Bone marrow aspirate smear:
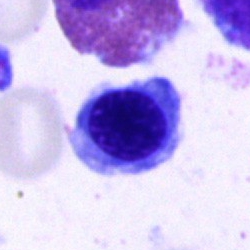

Cell at the center identified as a normoblast.